Bone marrow smear · May-Grünwald-Giemsa/Pappenheim stain:
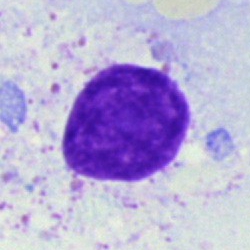

This is an artefact.